Pappenheim-stained · bone marrow aspirate smear · image size 250×250
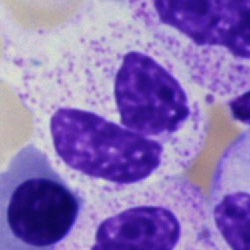Segmented neutrophil.